Bone marrow smear; May-Grünwald-Giemsa/Pappenheim stain; cell of interest centered in the field
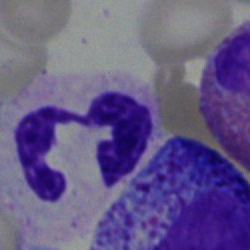

Q: What type of cell is this?
A: It is a polymorphonuclear neutrophil.